Bone marrow smear; cropped around one cell; Pappenheim-stained
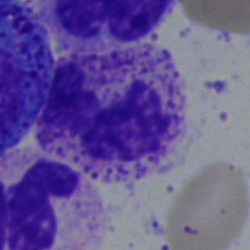
Classification = polymorphonuclear neutrophil.